Bone marrow smear.
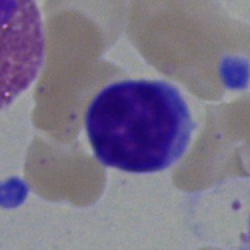

Q: What is the morphological classification of this cell?
A: This is a lymphocyte.